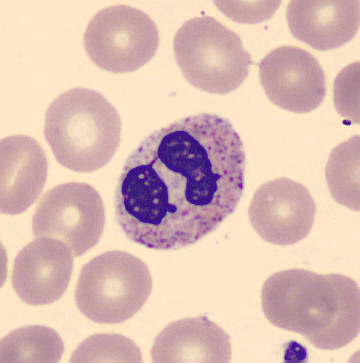
Acquisition: CellaVision DM96. MGG-stained. Specimen: peripheral blood smear.
Cell: polymorphonuclear neutrophil.
Lineage: myeloid.